Bone marrow aspirate smear. 250×250 — 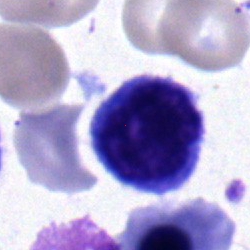 Morphological class: lymphocyte.